250×250. MGG-stained. Bone marrow aspirate smear — 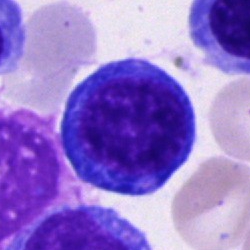

Cell type — nucleated red blood cell.